40× objective, oil immersion. Bone marrow aspirate smear.
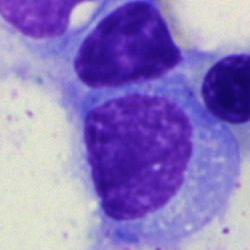 Q: What cell is this?
A: It is a plasma cell.